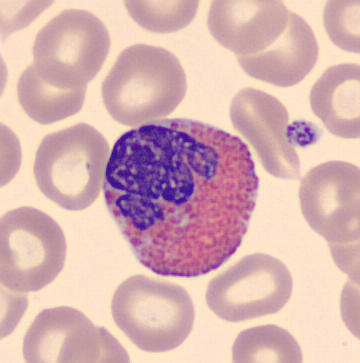 Peripheral blood smear.
The classification is eosinophilic granulocyte.